Bone marrow aspirate smear: 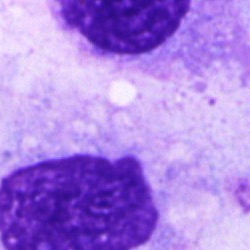Q: What is shown here?
A: An artifact.